Bone marrow smear: 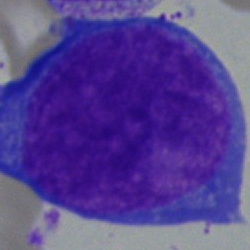
Classification: proerythroblast.